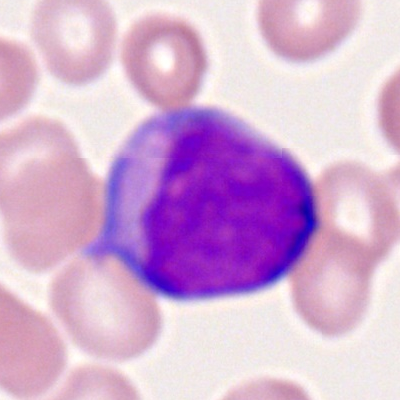 Q: Which cell type is shown here?
A: This is a myeloblast.